Bone marrow smear.
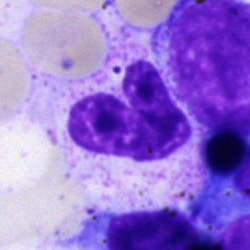Cell — segmented neutrophil.